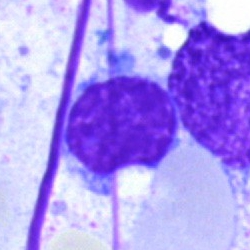
{"cell_type": "artifact"}